May-Grünwald-Giemsa stain · bone marrow smear · 250×250 px: 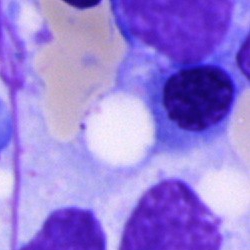Specimen: bone marrow smear.
Cell: nucleated red blood cell.